Pappenheim-stained · bone marrow aspirate smear · cell of interest centered in the field
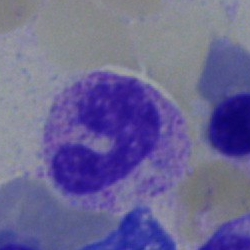
The cell shown is a polymorphonuclear neutrophil.